Pappenheim-stained. Bone marrow smear. 250 by 250 pixels
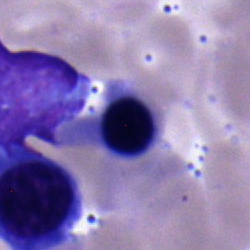Cell — erythroblast.